Cell of interest centered in the field · bone marrow smear:
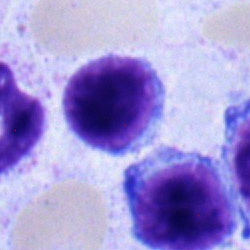Morphology → lymphocyte.